Bone marrow aspirate smear · 250 by 250 pixels · single-cell crop:
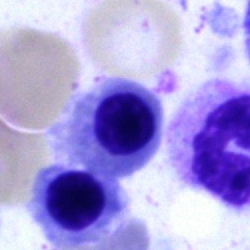
Erythroblast.